Brightfield, 100× oil-immersion objective · peripheral blood film:
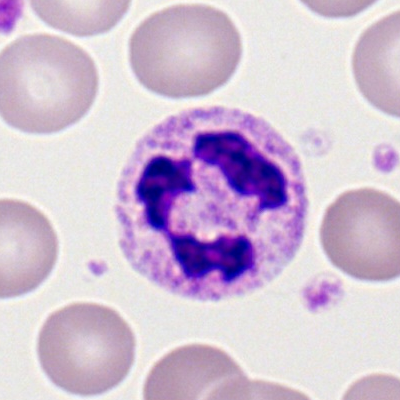 Q: What cell is this?
A: This is a polymorphonuclear neutrophil.